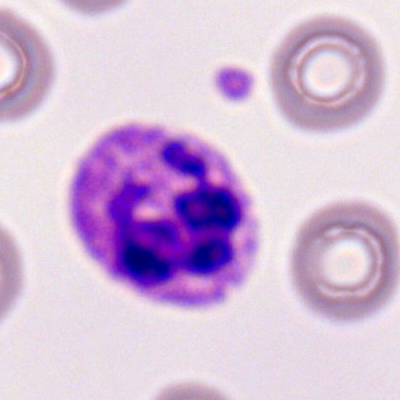
A neutrophil (segmented).